250 by 250 pixels; MGG-stained; bone marrow smear.
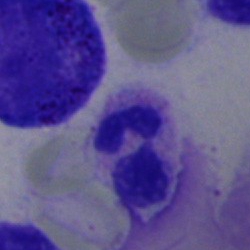 Q: What is the morphological classification of this cell?
A: This is a neutrophil (segmented).